Bone marrow aspirate smear.
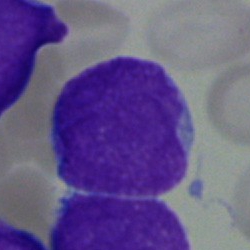 Specimen: bone marrow aspirate smear.
Classification: blast.